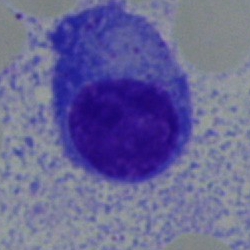
The morphological class is plasma cell.